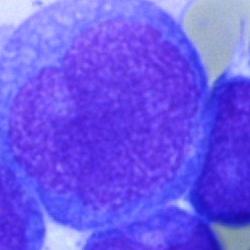
Single-cell crop from a bone marrow smear: blast cell.